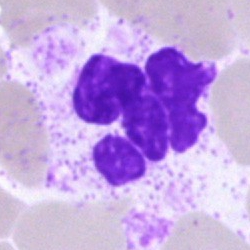 Impression — artefact.